Bone marrow aspirate smear
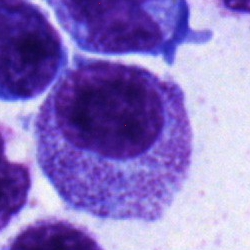

The morphological class is myelocyte.